Bone marrow smear:
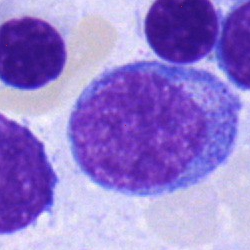
Morphology — plasma cell.